Bone marrow smear. Cropped around one cell
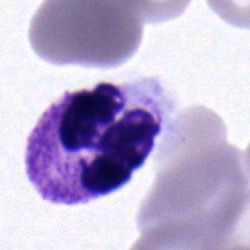

Morphological class = polymorphonuclear neutrophil.